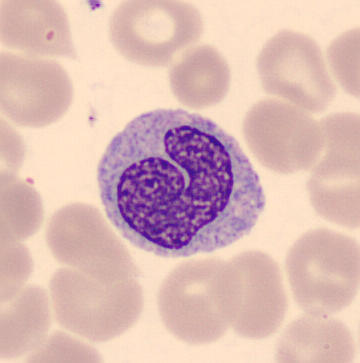 Monocyte.
Image: Peripheral blood film.